Bone marrow smear — 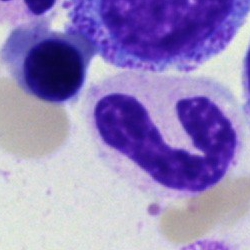Cell at the center identified as a polymorphonuclear neutrophil.